Brightfield, 40× oil-immersion objective; bone marrow smear
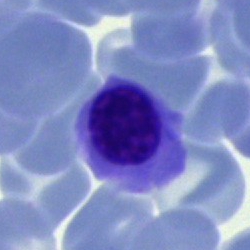Morphology consistent with a nucleated red cell.